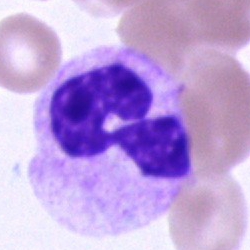A segmented neutrophil on a bone marrow smear.